Bone marrow aspirate smear:
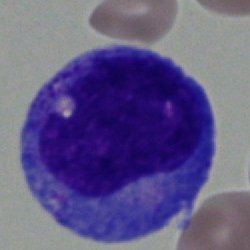
This is a progranulocyte.